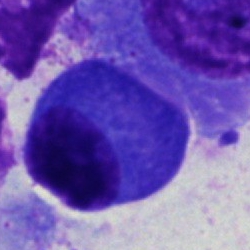 Bone marrow smear showing a plasma cell.